Cell of interest centered in the field; bone marrow smear
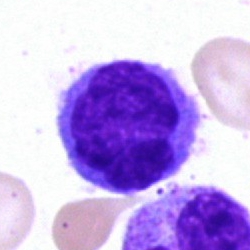 Q: What type of cell is this?
A: Monocyte.